250×250 px. 40× oil immersion. Bone marrow smear.
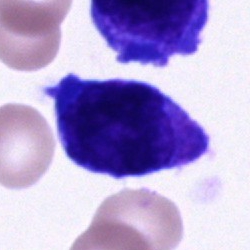

Q: Which cell type is shown here?
A: Unidentifiable cell.